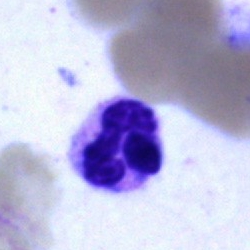
Classification = neutrophil (segmented).